Bone marrow aspirate smear · 40× objective, oil immersion · cell of interest centered in the field.
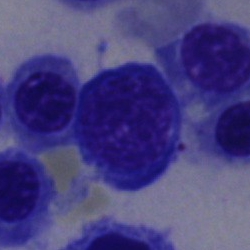Showing a nucleated red cell.